Bone marrow smear — 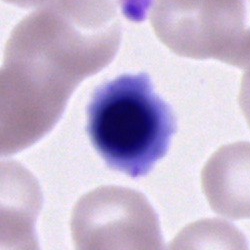 This is a nucleated red blood cell.